Bone marrow aspirate smear: 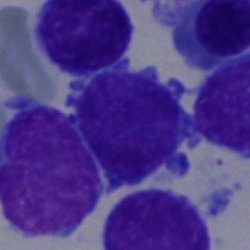Specimen: bone marrow smear.
Cell: lymphocyte.
Lineage: lymphoid.